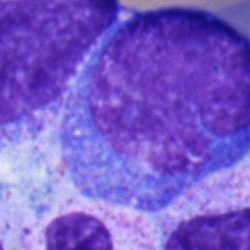

The cell type is blast.